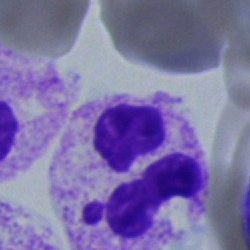 Morphology → polymorphonuclear neutrophil.